Bone marrow smear · image size 250×250 — 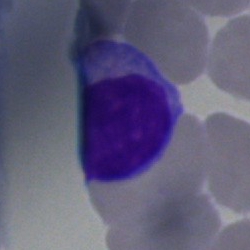 Cell at the center identified as a lymphocyte.